Bone marrow aspirate smear; 40× objective, oil immersion.
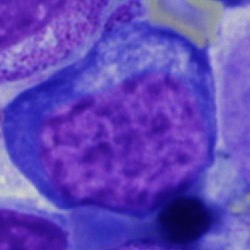

The cell shown is a proerythroblast.